Bone marrow aspirate smear — 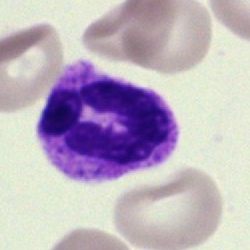 This is a neutrophil (segmented).